40× oil immersion. Image size 250×250. Bone marrow aspirate smear.
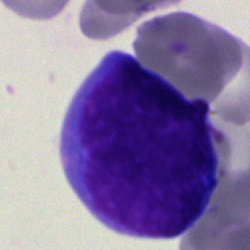
Morphology consistent with a blast cell.